Bone marrow aspirate smear:
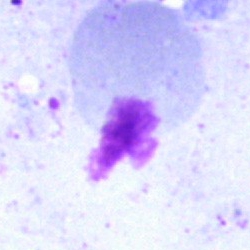 Cell at the center identified as an artifact.